MGG-stained. Bone marrow smear: 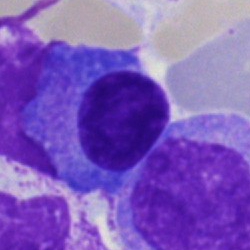
Morphological class: plasma cell.